Single-cell crop. Image size 400×400. Peripheral blood smear.
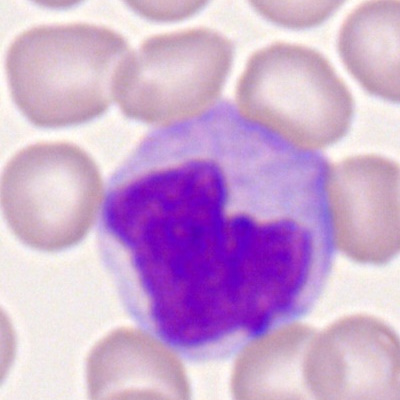Q: What cell is this?
A: Monocyte.